Bone marrow aspirate smear · brightfield microscopy, 40× oil immersion · cropped around one cell:
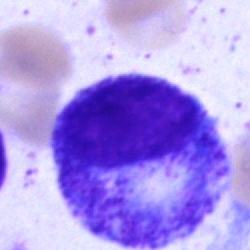Q: Which cell type is shown here?
A: A progranulocyte.